Bone marrow aspirate smear.
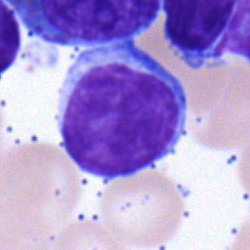Morphology consistent with a lymphocyte.